Bone marrow smear · 40× objective, oil immersion
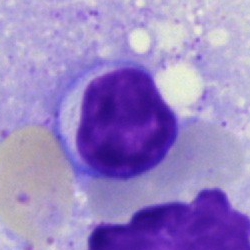
The cell shown is a lymphocyte.